Field centered on one cell · bone marrow smear · 250×250.
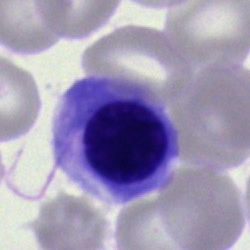

Specimen: bone marrow smear.
Cell: nucleated red cell.
Lineage: erythroid.